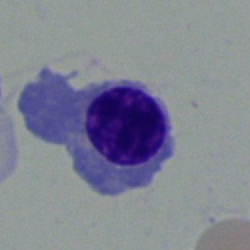Q: What is the morphological classification of this cell?
A: It is a nucleated red cell.